Pappenheim-stained · 40× objective, oil immersion · bone marrow aspirate smear
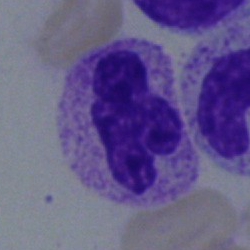Specimen: bone marrow aspirate smear.
Cell type: band-form neutrophil.
Lineage: myeloid.